Bone marrow smear
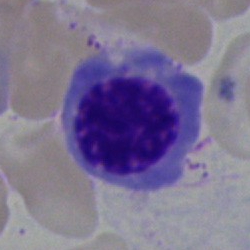 This is a nucleated red blood cell.